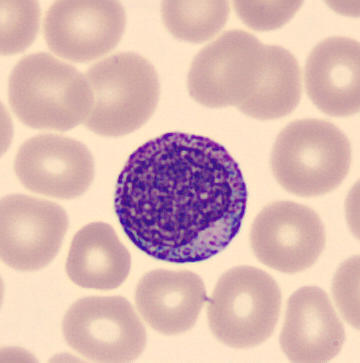
Peripheral blood film. Morphology → myelocyte.